Bone marrow smear: 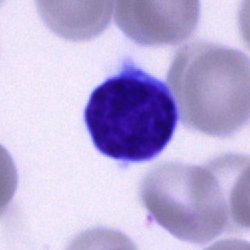Morphology — lymphocyte.